Bone marrow smear; May-Grünwald-Giemsa stain: 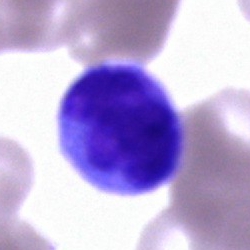Impression → monocyte.